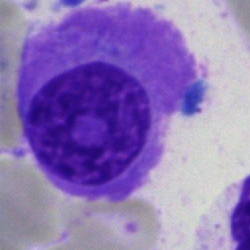 Classification — plasma cell.